CellaVision DM96 digital cell image. Peripheral blood film.
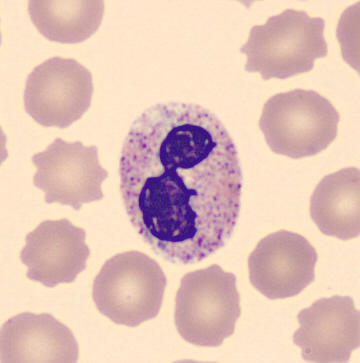

Q: Which cell type is shown here?
A: Neutrophil (segmented).